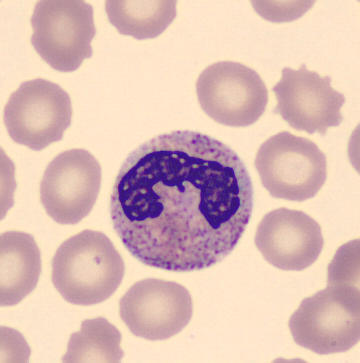Acquisition: Peripheral blood film.
Cell at the center identified as a polymorphonuclear neutrophil.